Bone marrow smear
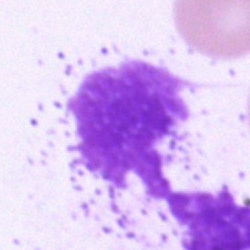 Showing an artefact.